Bone marrow aspirate smear; field centered on one cell:
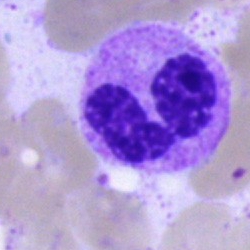
Cell: neutrophil (segmented).